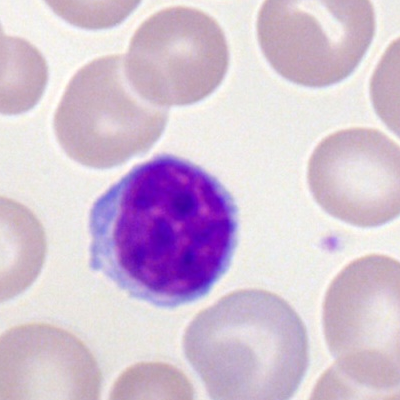 Peripheral blood smear showing a typical lymphocyte.